Bone marrow aspirate smear
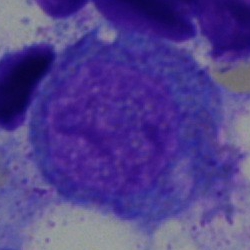
Specimen: bone marrow aspirate smear.
Morphological class: promyelocyte.
Lineage: myeloid.